May-Grünwald-Giemsa stain; brightfield microscopy, 40× oil immersion; bone marrow aspirate smear — 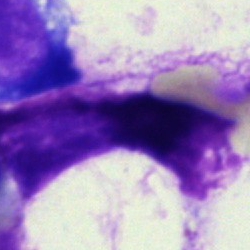
Cell = artefact.